Bone marrow aspirate smear — 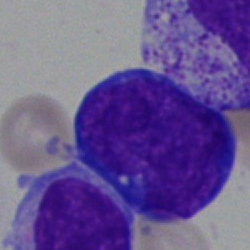Impression → nucleated red cell.